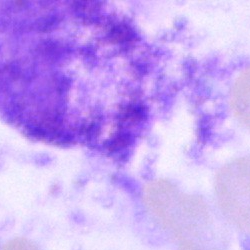

Bone marrow aspirate smear, cell at the center — artifact.